Cropped around one cell. May-Grünwald-Giemsa stain. Bone marrow aspirate smear — 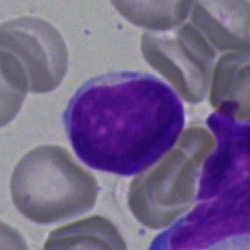Impression → lymphocyte.